Single-cell crop · bone marrow smear
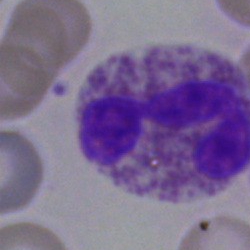
Morphology consistent with an eosinophil.